Single-cell crop. 250×250. Bone marrow smear — 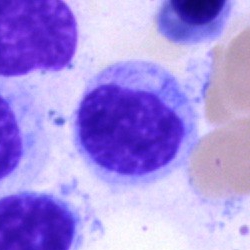 Q: What type of cell is this?
A: A lymphocyte.